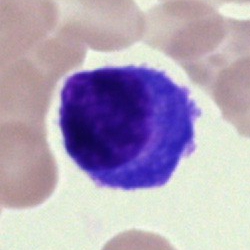

Bone marrow smear showing a plasma cell.